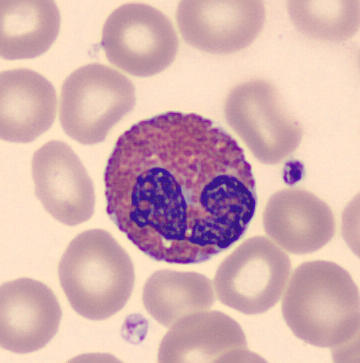
Image: Peripheral blood film.

The cell shown is an eosinophilic granulocyte.